Bone marrow aspirate smear · field centered on one cell
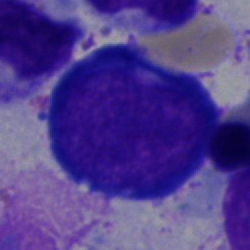{"cell_type": "proerythroblast", "lineage": "erythroid"}